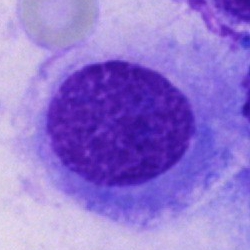 Morphological class: other cell.